Bone marrow smear
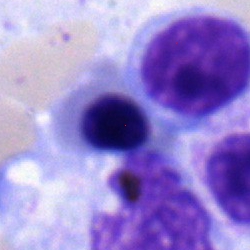Morphology — nucleated red blood cell.